Bone marrow smear
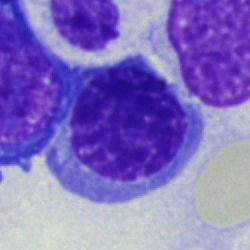 Impression — nucleated red cell.